Bone marrow aspirate smear. Brightfield microscopy, 40× oil immersion. Single-cell crop:
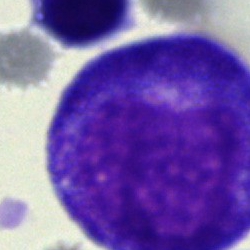Specimen: bone marrow aspirate smear.
Classification: promyelocyte.
Lineage: myeloid.